May-Grünwald-Giemsa/Pappenheim stain. Cell of interest centered in the field. Bone marrow smear — 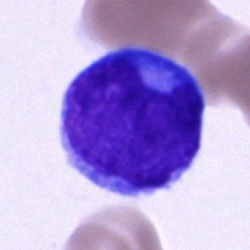 Specimen: bone marrow aspirate smear.
Cell type: blast cell.